Bone marrow aspirate smear; 40× objective, oil immersion; 250×250.
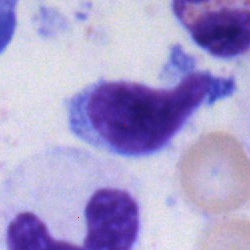Lymphocyte.